Bone marrow aspirate smear — 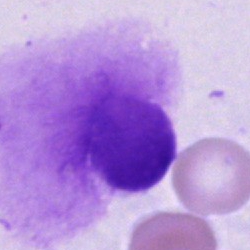

Morphology consistent with an artefact.